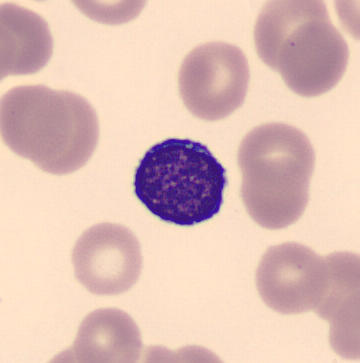Q: What is this?
A: This is a lymphocyte.
Peripheral blood film.